Bone marrow aspirate smear — 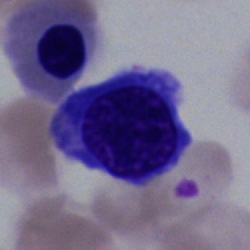

Specimen: bone marrow aspirate smear.
Classification: nucleated red blood cell.
Lineage: erythroid.